Single-cell crop · bone marrow smear — 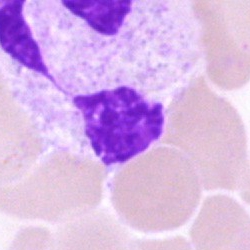Morphology → artifact.